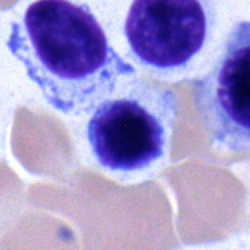 Morphological class: lymphocyte.